MGG-stained. Bone marrow aspirate smear: 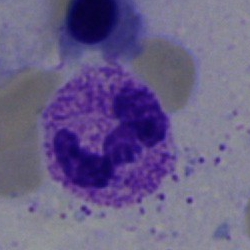
Morphological class — segmented neutrophil.